Bone marrow aspirate smear: 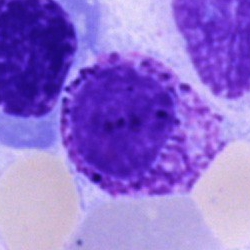

A basophilic granulocyte.